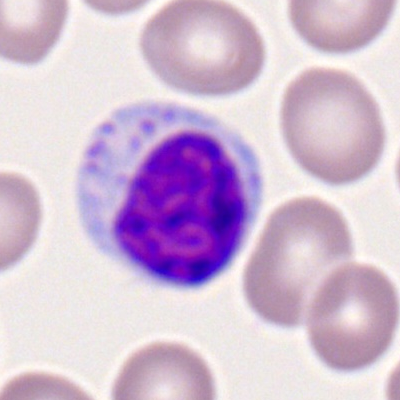
Cell at the center identified as a lymphocyte.